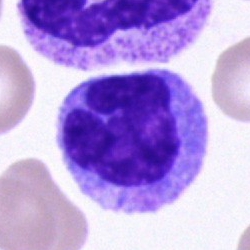
Q: What cell is this?
A: It is a monocyte.